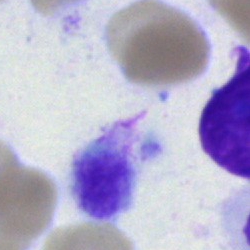
Q: What is shown here?
A: This is an artifact.